Single-cell crop; bone marrow smear
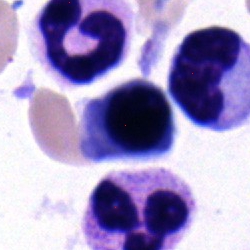Morphology → nucleated red blood cell.